Bone marrow smear:
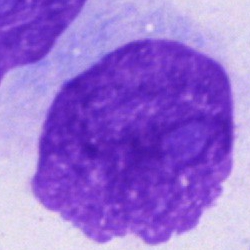
The cell is artefact.